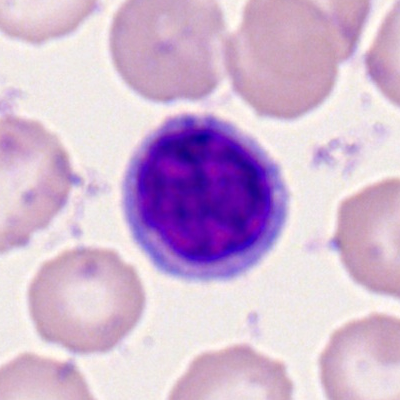

The morphological class is lymphocyte.